Bone marrow aspirate smear:
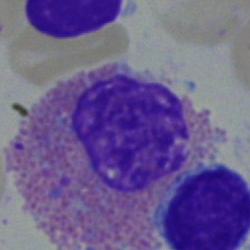

Cell type = eosinophil.